Bone marrow smear — 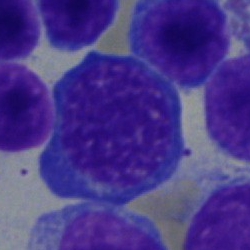 Specimen: bone marrow smear.
Morphological class: nucleated red blood cell.
Lineage: erythroid.